Bone marrow aspirate smear
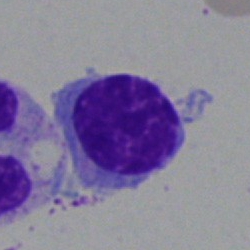
The morphological class is lymphocyte.